Brightfield, 40× oil-immersion objective · bone marrow aspirate smear · 250 by 250 pixels.
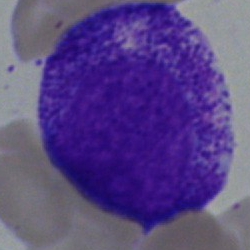Promyelocyte.